Bone marrow smear — 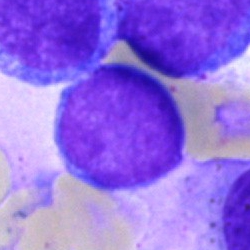
Morphology consistent with a blast.